Bone marrow smear · 250×250.
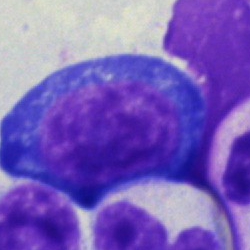 This is a pronormoblast.